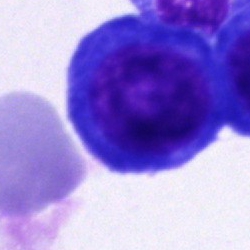Q: What cell is this?
A: A nucleated red blood cell.